Cropped around one cell · bone marrow smear.
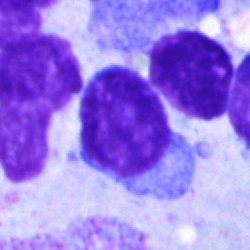 Showing a lymphocyte.